Bone marrow aspirate smear — 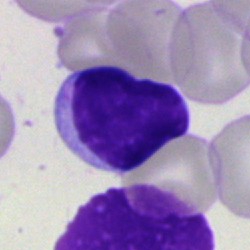

Specimen: bone marrow aspirate smear.
Morphological class: lymphocyte.